Bone marrow aspirate smear:
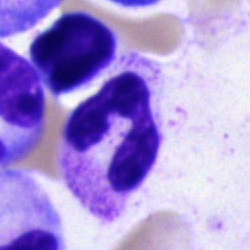

Impression → segmented neutrophil.